Bone marrow aspirate smear — 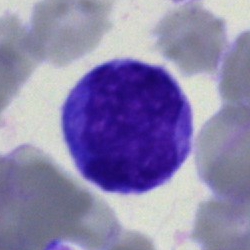

Specimen: bone marrow smear.
Cell: lymphocyte.
Lineage: lymphoid.